Bone marrow smear:
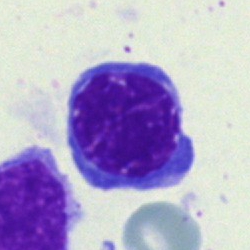
Morphology consistent with a normoblast.